Bone marrow aspirate smear:
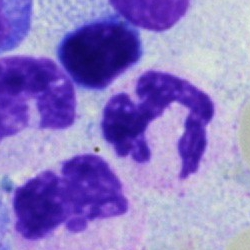Cell type — segmented neutrophil.